Peripheral blood smear.
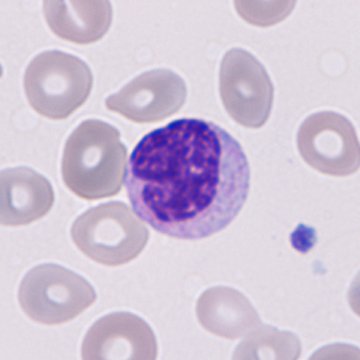Cell: granulocyte precursor.